250 by 250 pixels · 40× oil immersion · bone marrow smear:
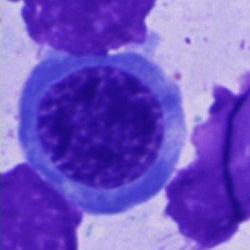
Morphology — normoblast.